Bone marrow aspirate smear: 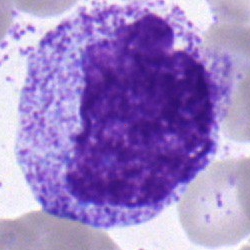
Cell = metamyelocyte.